Bone marrow aspirate smear
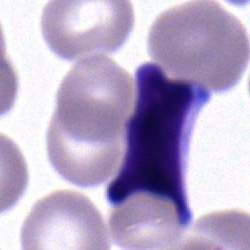Cell at the center identified as a lymphocyte.